Bone marrow aspirate smear. Pappenheim-stained — 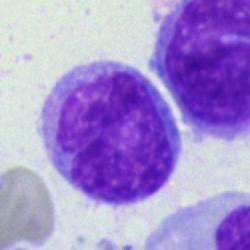 Monocyte.